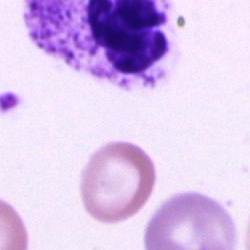
Cell — segmented neutrophil.